Bone marrow smear. Brightfield, 40× oil-immersion objective:
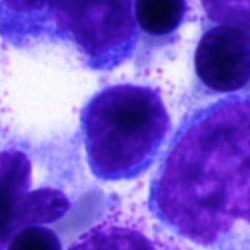 Morphology consistent with a lymphocyte.